Peripheral blood film:
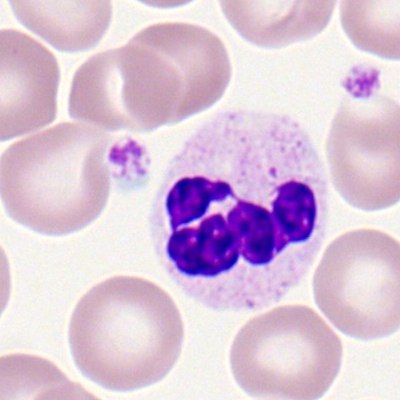
Q: Which cell type is shown here?
A: A polymorphonuclear neutrophil.